Bone marrow aspirate smear:
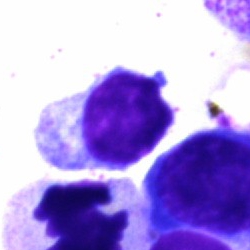 Showing a lymphocyte.